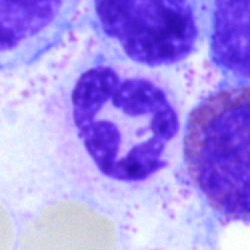
Classification — neutrophil (segmented).